Bone marrow aspirate smear:
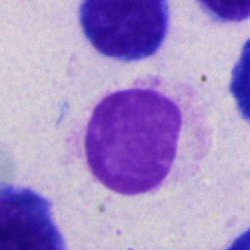 The classification is artefact.